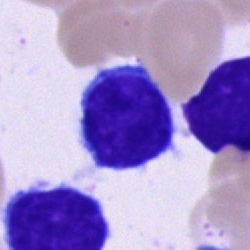
Q: Identify the cell.
A: It is a lymphocyte.